Bone marrow aspirate smear:
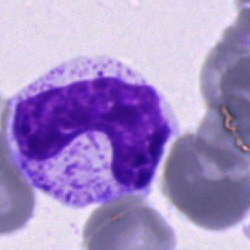
Showing a neutrophil (band).